Bone marrow aspirate smear. Field centered on one cell:
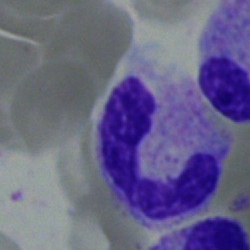
Q: What is shown here?
A: Stab cell.